Cell of interest centered in the field; image size 250×250; bone marrow smear:
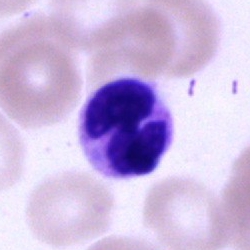

Neutrophil (segmented).